May-Grünwald-Giemsa/Pappenheim stain · 250×250 · bone marrow aspirate smear — 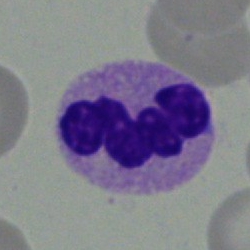
This is a segmented neutrophil.